Brightfield, 40× oil-immersion objective. Bone marrow smear. Cell of interest centered in the field — 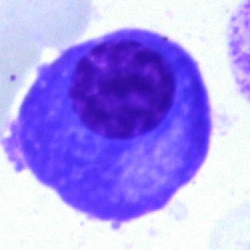Cell type: plasmacyte.